Bone marrow smear: 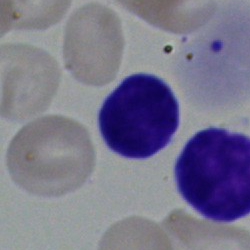 Morphology consistent with a lymphocyte.